250 by 250 pixels · bone marrow aspirate smear · single-cell crop: 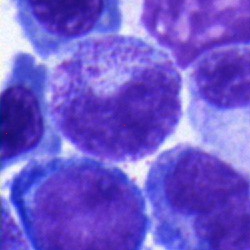
Q: Which cell type is shown here?
A: This is a metamyelocyte.